May-Grünwald-Giemsa stain. Bone marrow smear:
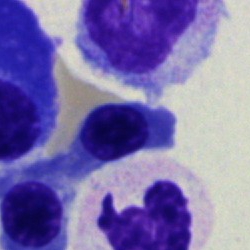

Specimen: bone marrow aspirate smear.
Cell type: normoblast.